Bone marrow aspirate smear · 250×250 px: 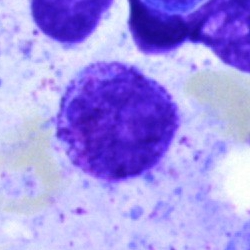Impression — artefact.